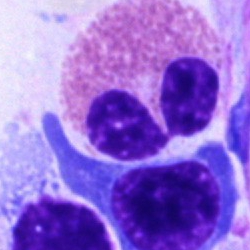Morphology consistent with an eosinophilic granulocyte.